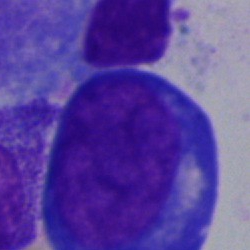 A pronormoblast on a bone marrow smear.